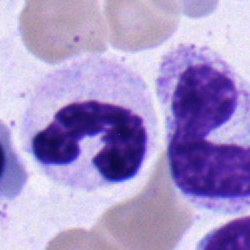

Morphology consistent with a band neutrophil.